Brightfield microscopy, 40× oil immersion · bone marrow smear: 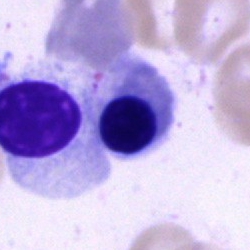

Morphological class — normoblast.